Bone marrow smear. Field centered on one cell
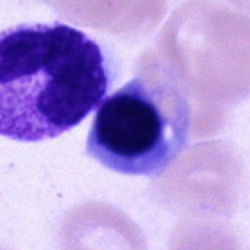 The morphological class is unidentifiable cell.